Peripheral blood film — 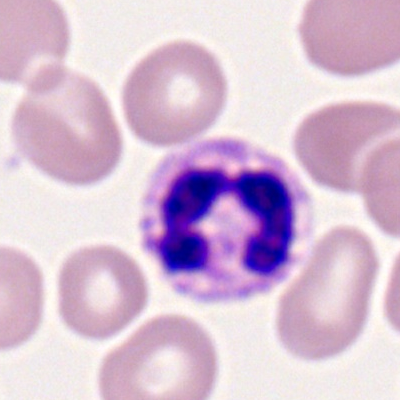 Q: What is shown here?
A: This is a polymorphonuclear neutrophil.